Bone marrow aspirate smear:
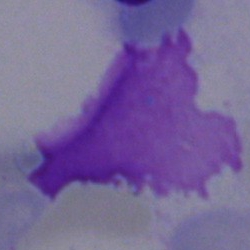 Specimen: bone marrow smear.
Cell type: artifact.